Cell of interest centered in the field. Brightfield microscopy, 40× oil immersion. Bone marrow smear
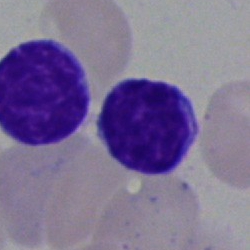

Morphology → lymphocyte.